Peripheral blood smear: 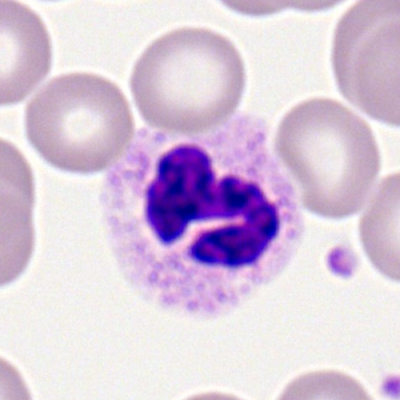

Specimen: peripheral blood smear.
Cell: neutrophil (segmented).